Bone marrow aspirate smear: 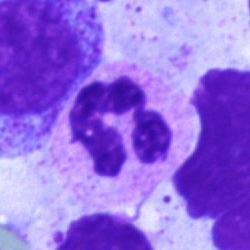
Showing a segmented neutrophil.